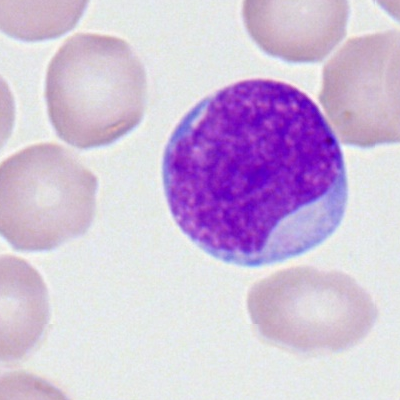
A myeloblast on a peripheral blood smear.